Bone marrow smear: 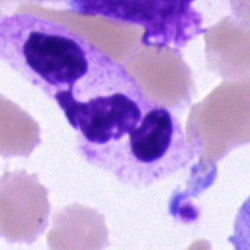 Classification: neutrophil (segmented).